Bone marrow smear · field centered on one cell.
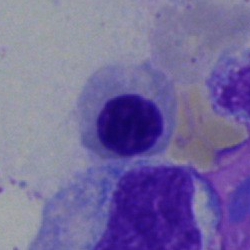 Cell — nucleated red blood cell.